40× objective, oil immersion; bone marrow aspirate smear; single-cell crop
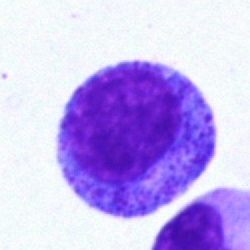 Showing a progranulocyte.